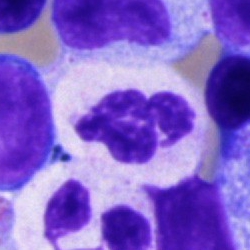 Q: Which cell type is shown here?
A: This is a segmented neutrophil.